Single-cell crop. Bone marrow smear:
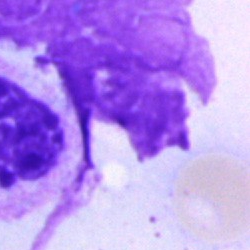Specimen: bone marrow aspirate smear.
Cell: artifact.